Bone marrow aspirate smear.
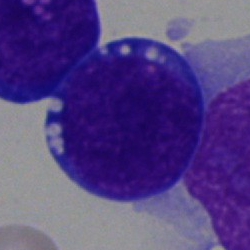
Cell type = blast cell.